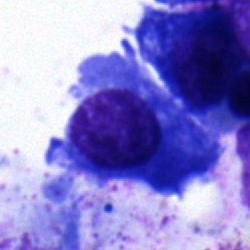

Specimen: bone marrow smear.
Classification: plasma cell.
Lineage: lymphoid.